Bone marrow smear — 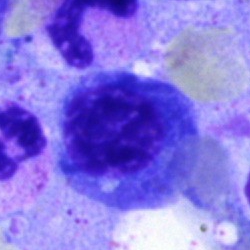Specimen: bone marrow aspirate smear.
Cell: nucleated red blood cell.
Lineage: erythroid.